Peripheral blood film.
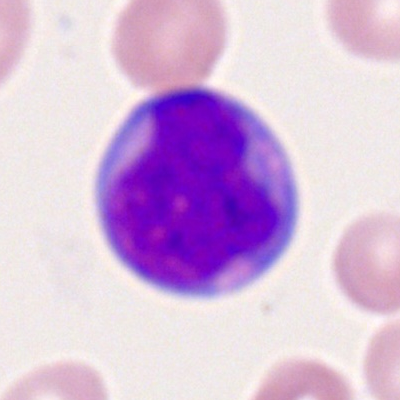This is a myeloblast.